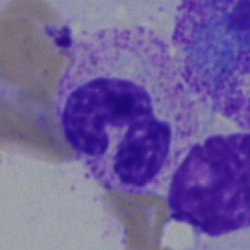
A segmented neutrophil.